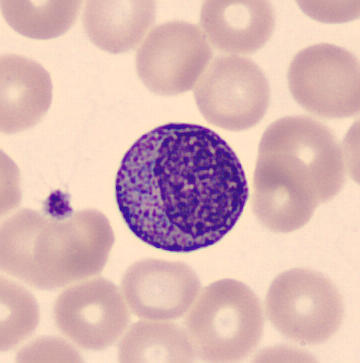 Morphology consistent with a myelocyte.

Peripheral blood film.